Brightfield, 40× oil-immersion objective · bone marrow aspirate smear — 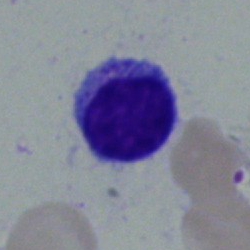
Lymphocyte.